Bone marrow smear:
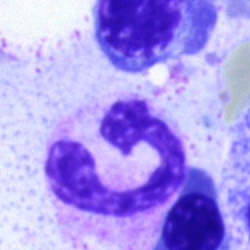 Showing a segmented neutrophil.